Bone marrow smear · 250×250 · single-cell crop:
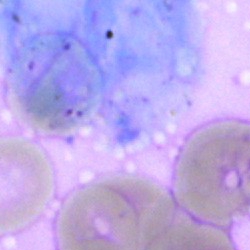

{"cell_type": "artefact"}